Bone marrow smear: 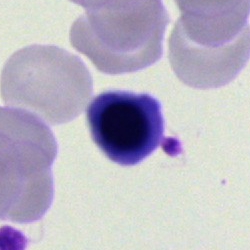
Impression → erythroblast.